Bone marrow smear · field centered on one cell: 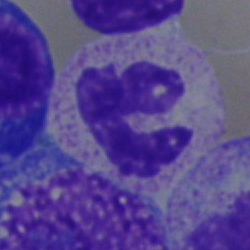Classification: segmented neutrophil.